Bone marrow smear — 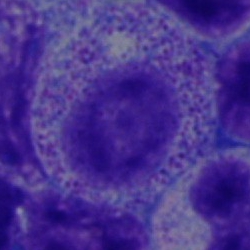 Showing a progranulocyte.